Romanowsky stain; cell of interest centered in the field; peripheral blood smear — 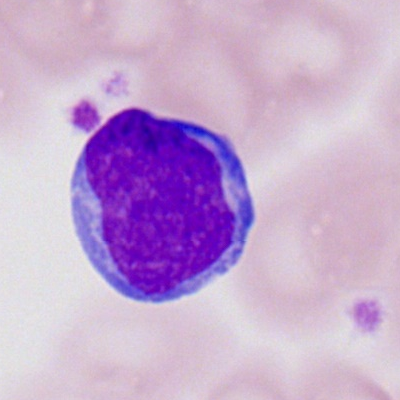The cell is myeloid blast.